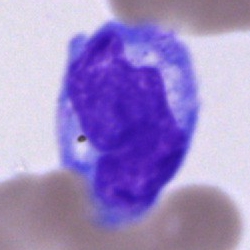
Morphology → monocyte.